Bone marrow smear. MGG-stained: 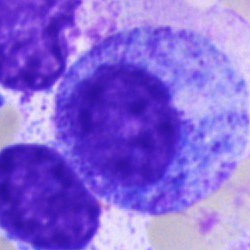
Morphology consistent with a progranulocyte.